Bone marrow smear:
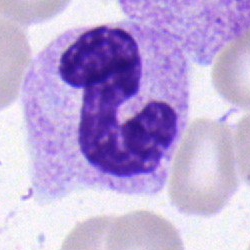 Impression → neutrophil (band).